Peripheral blood smear; Romanowsky-stained.
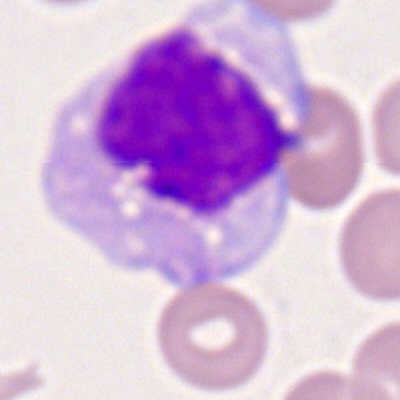 Impression → monocyte.